Bone marrow smear; brightfield, 40× oil-immersion objective: 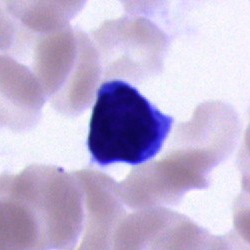Classification = lymphocyte.